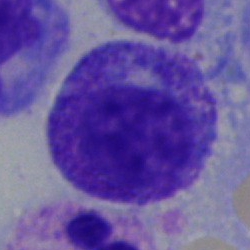
{"cell_type": "promyelocyte", "lineage": "myeloid"}